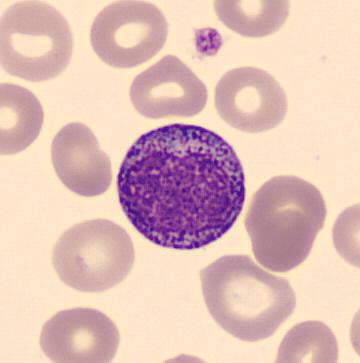
Acquisition: MGG-stained; peripheral blood smear; imaged on a CellaVision DM96 analyser. {"cell_type": "progranulocyte", "lineage": "myeloid"}